Romanowsky stain · peripheral blood smear: 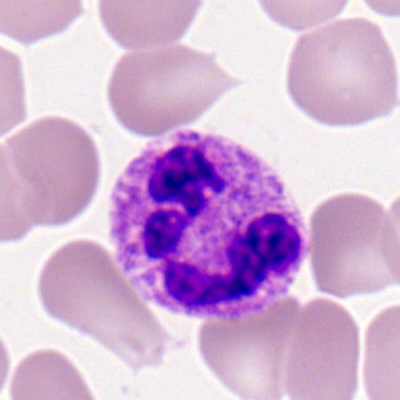 Impression — eosinophilic granulocyte.